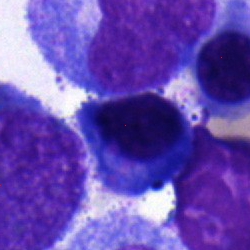

Morphology → plasma cell.